Bone marrow smear — 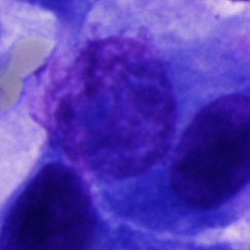

The cell type is cell not matching the other categories.